Bone marrow aspirate smear:
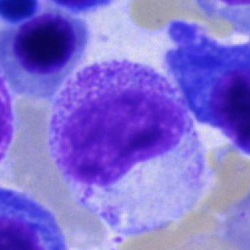Morphological class — metamyelocyte.